Bone marrow aspirate smear; 40× objective, oil immersion; cropped around one cell:
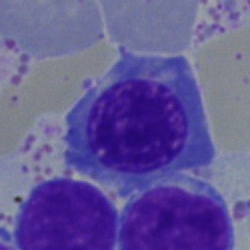 {"cell_type": "nucleated red cell"}